40× objective, oil immersion; MGG-stained; bone marrow aspirate smear
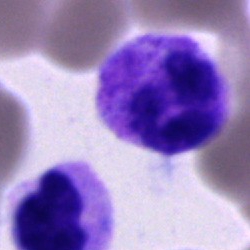 Morphology → neutrophil (segmented).